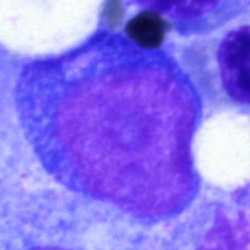

Morphological class — proerythroblast.